Single-cell crop. Bone marrow smear.
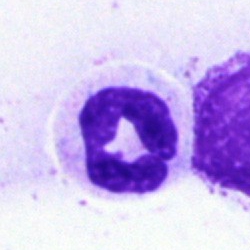
Impression — polymorphonuclear neutrophil.